Bone marrow aspirate smear: 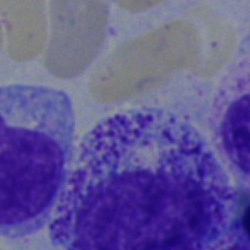
Cell type = myelocyte.